Peripheral blood film; cropped around one cell; May Grünwald-Giemsa stain.
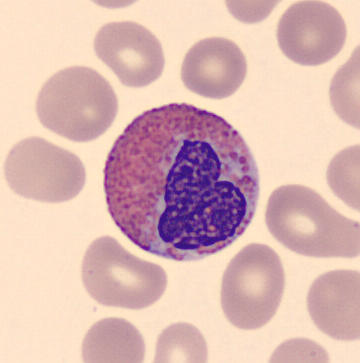
An eosinophil.